Peripheral blood film · image size 400×400.
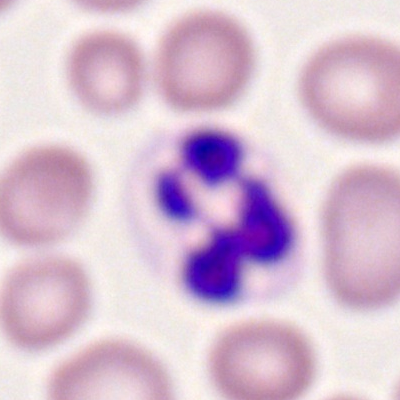 Morphology consistent with a neutrophil (segmented).